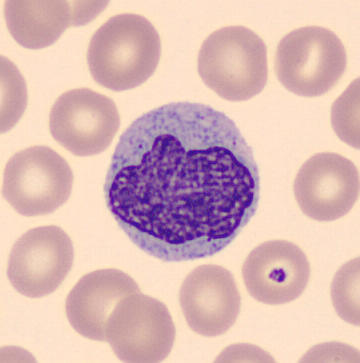
Acquisition: Peripheral blood smear.

Q: What cell is this?
A: This is a monocyte.